Bone marrow smear. Field centered on one cell: 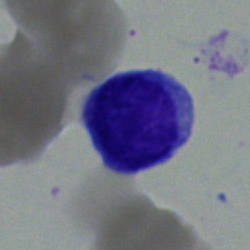The cell is lymphocyte.